Bone marrow smear.
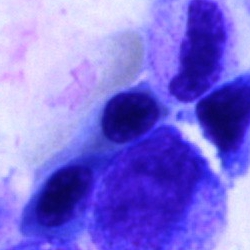Q: What is shown here?
A: A normoblast.